Peripheral blood film.
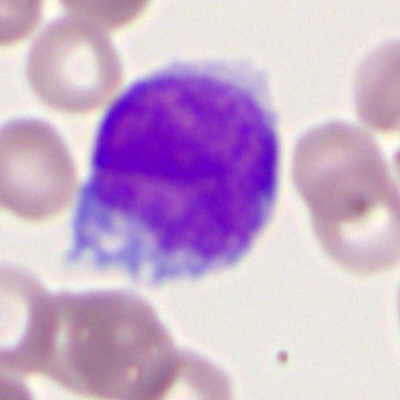 The cell shown is a myeloid blast.